May-Grünwald-Giemsa stain · bone marrow aspirate smear: 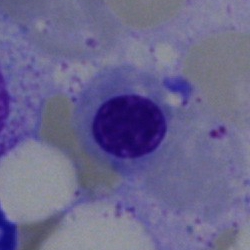

Specimen: bone marrow aspirate smear.
Morphological class: nucleated red blood cell.